Peripheral blood film; Romanowsky-type stain
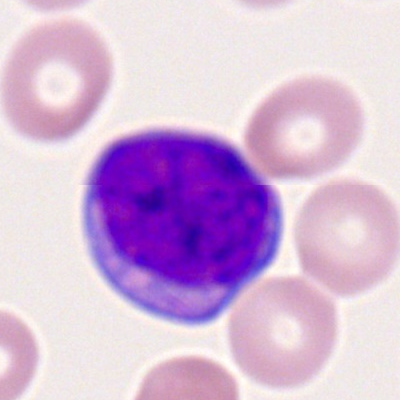
Specimen: peripheral blood smear.
Cell: myeloid blast.
Lineage: myeloid.